Cropped around one cell · brightfield, 40× oil-immersion objective · bone marrow smear — 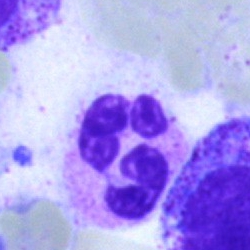

This is a neutrophil (segmented).